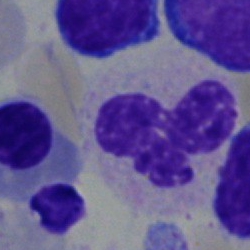

Neutrophil (segmented).